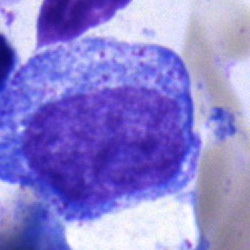Q: Identify the cell.
A: Promyelocyte.